Bone marrow aspirate smear; brightfield, 40× oil-immersion objective.
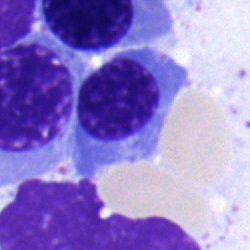 Impression → nucleated red blood cell.